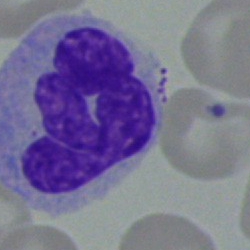
Showing a monocyte.